Bone marrow aspirate smear.
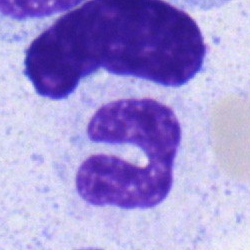Q: What type of cell is this?
A: This is a band neutrophil.